Peripheral blood film. 100× oil immersion — 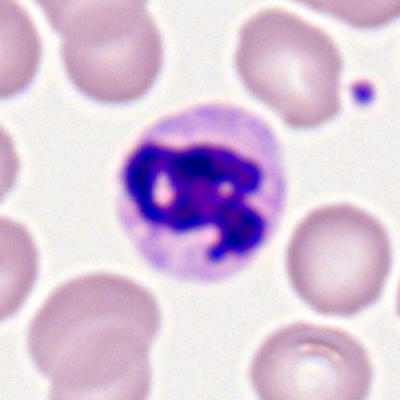Q: What is the morphological classification of this cell?
A: It is a polymorphonuclear neutrophil.